Bone marrow smear
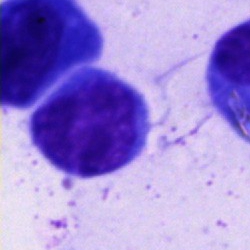Classification — lymphocyte.